Bone marrow smear · MGG-stained.
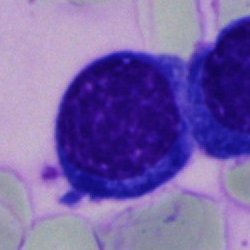 Cell type — erythroblast.